Bone marrow smear: 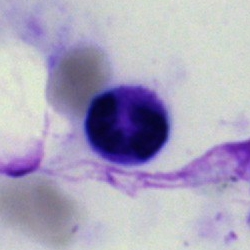 Impression → artifact.